MGG-stained; bone marrow aspirate smear.
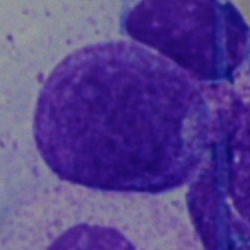Cell at the center identified as a blast.